Brightfield microscopy, 40× oil immersion. Bone marrow aspirate smear — 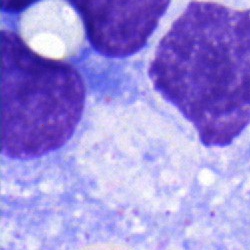 Showing a plasma cell.